Bone marrow smear
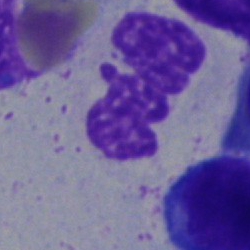 Neutrophil (segmented).